Bone marrow aspirate smear. May-Grünwald-Giemsa/Pappenheim stain — 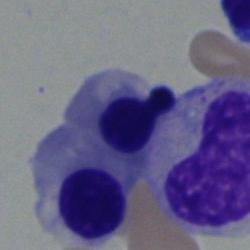
Morphological class = nucleated red blood cell.